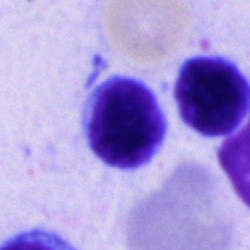

A lymphocyte on a bone marrow smear.